Bone marrow aspirate smear:
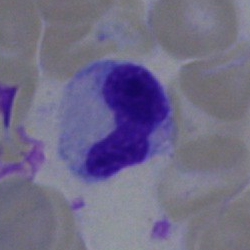The cell shown is a polymorphonuclear neutrophil.